Field centered on one cell; bone marrow aspirate smear; 250 by 250 pixels:
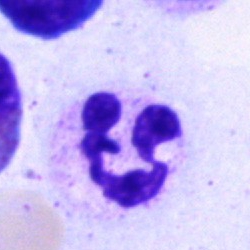 Polymorphonuclear neutrophil.